Bone marrow aspirate smear: 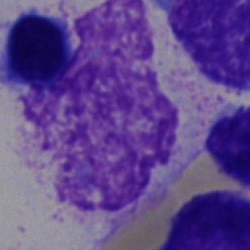 Specimen: bone marrow smear.
Cell type: artifact.